Bone marrow aspirate smear — 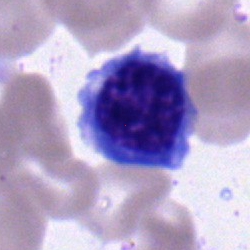 Showing an erythroblast.